Bone marrow smear: 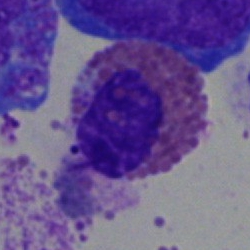
The morphological class is eosinophil.